Bone marrow aspirate smear.
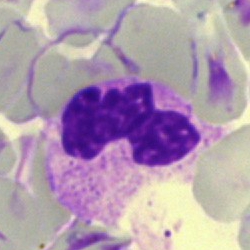
Impression → polymorphonuclear neutrophil.